Bone marrow smear.
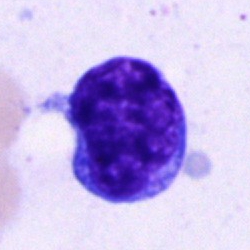
Cell — blast.